40× oil immersion · bone marrow aspirate smear · May-Grünwald-Giemsa/Pappenheim stain: 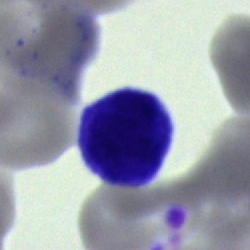Morphology — unidentifiable cell.